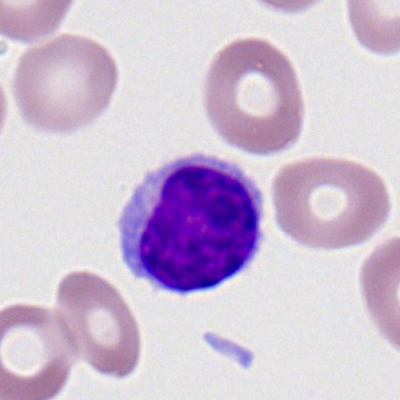
Peripheral blood film, cell at the center — typical lymphocyte.